Peripheral blood film · Romanowsky-type stain — 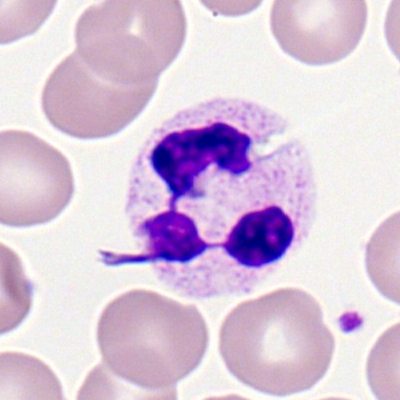 This is a neutrophil (segmented).